Bone marrow aspirate smear:
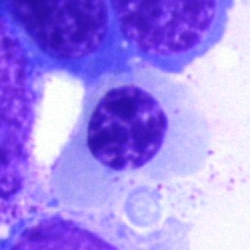
Showing a nucleated red blood cell.